Bone marrow smear
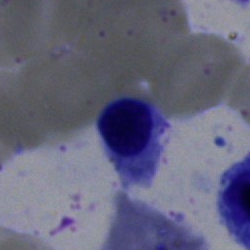 Morphology consistent with a nucleated red blood cell.